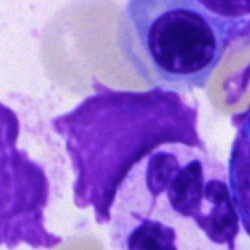 Morphology — artefact.